Peripheral blood smear
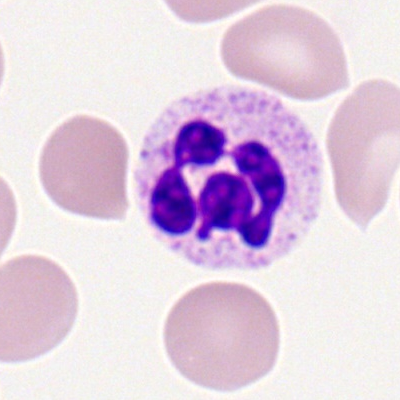

Cell at the center identified as a segmented neutrophil.